Bone marrow smear
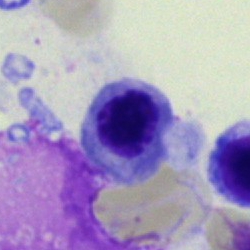 Showing a normoblast.